Bone marrow aspirate smear:
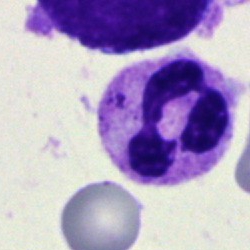
Q: Which cell type is shown here?
A: It is a segmented neutrophil.